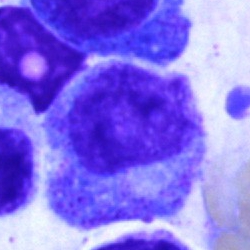
A promyelocyte on a bone marrow smear.